Bone marrow smear · May-Grünwald-Giemsa/Pappenheim stain
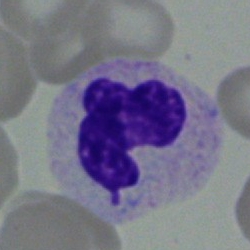

The cell type is neutrophil (segmented).